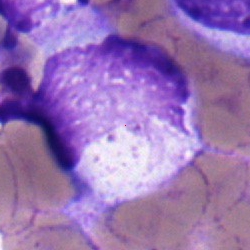
The morphological class is myelocyte.